Bone marrow smear — 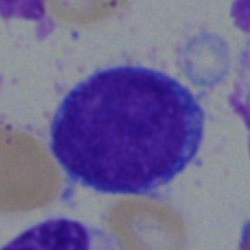A blast.